Bone marrow aspirate smear: 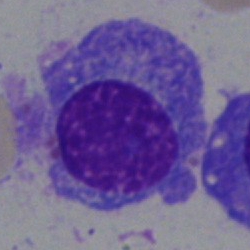

Morphological class: plasmacyte.